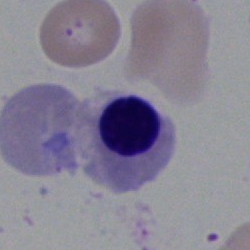

The classification is nucleated red blood cell.